250×250; bone marrow smear; Pappenheim-stained — 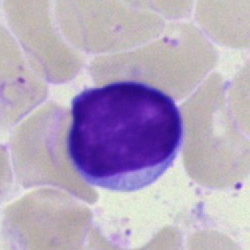Specimen: bone marrow aspirate smear.
Morphological class: lymphocyte.
Lineage: lymphoid.